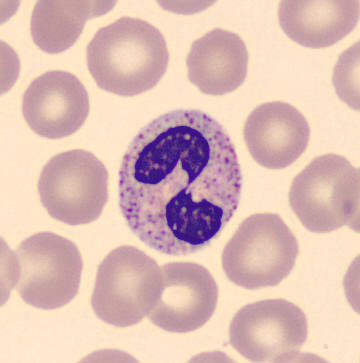

Morphology → segmented neutrophil.